Bone marrow smear. Single-cell crop — 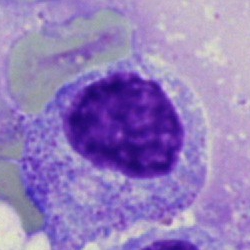 Morphology → myelocyte.